Bone marrow aspirate smear; single-cell crop: 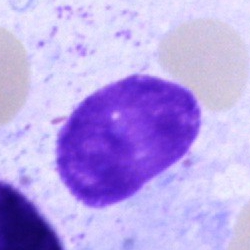Showing an artefact.